Bone marrow aspirate smear — 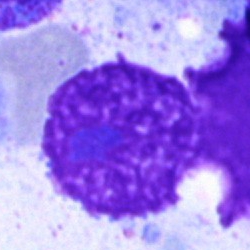 Q: What is shown here?
A: It is an artifact.